Bone marrow aspirate smear; MGG-stained.
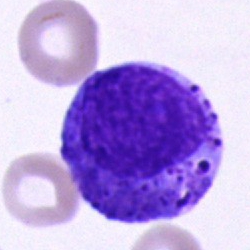 This is a promyelocyte.